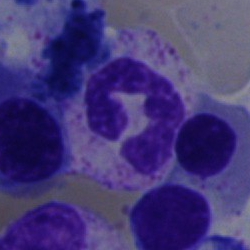

Q: What is shown here?
A: A segmented neutrophil.